Bone marrow smear: 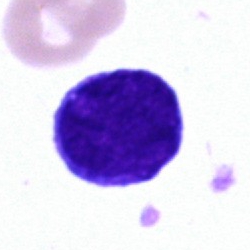 Morphology consistent with a blast cell.